Bone marrow aspirate smear: 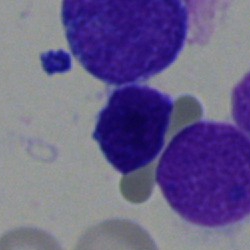Impression → lymphocyte.